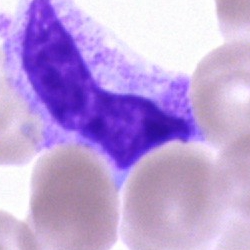 {"cell_type": "stab cell", "lineage": "myeloid"}